250×250 px · bone marrow aspirate smear · May-Grünwald-Giemsa stain: 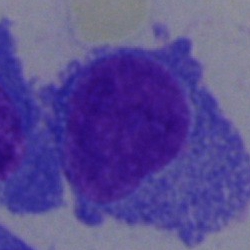

Classification: plasmacyte.